Bone marrow smear.
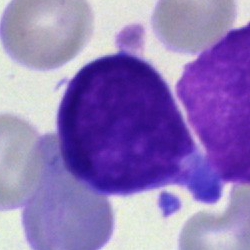

Cell at the center identified as a blast.